Bone marrow aspirate smear · 250×250 px:
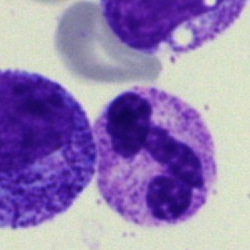 Cell type = neutrophil (segmented).